Romanowsky stain · peripheral blood film
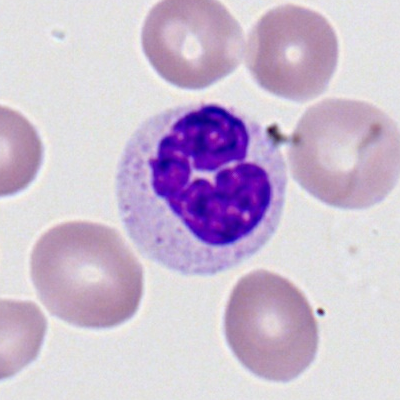 Specimen: peripheral blood smear.
Morphological class: polymorphonuclear neutrophil.